Bone marrow smear
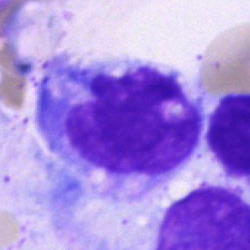 This is a monocyte.